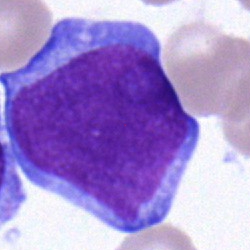
Morphology → blast cell.